Bone marrow aspirate smear; MGG-stained; single-cell crop
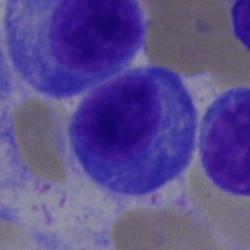 Morphological class = plasmacyte.